Bone marrow smear: 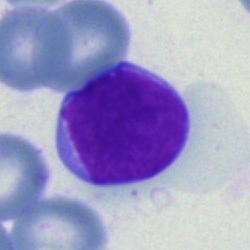
Cell type: lymphocyte.